250×250 px. Bone marrow smear: 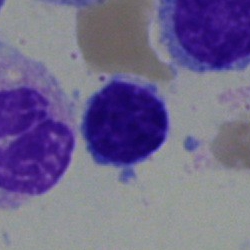

Lymphocyte.